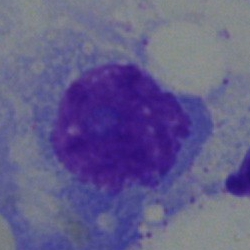
{"cell_type": "plasmacyte", "lineage": "lymphoid"}